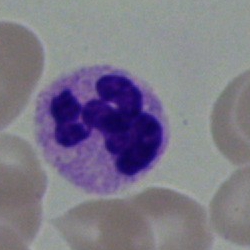 Impression — segmented neutrophil.